Image size 250×250 · bone marrow aspirate smear
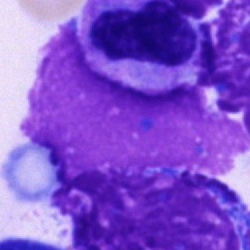 Specimen: bone marrow aspirate smear.
Morphological class: artefact.